MGG-stained; 250×250 px; bone marrow aspirate smear:
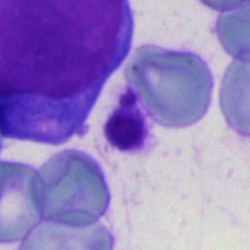Morphology consistent with a blast.